250×250 · bone marrow aspirate smear · brightfield, 40× oil-immersion objective: 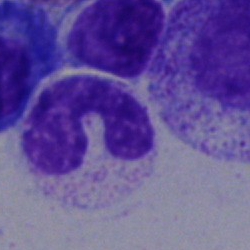
This is a band neutrophil.